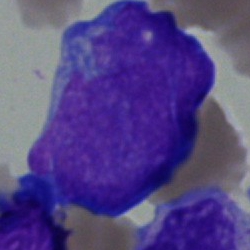

Blast.